Peripheral blood smear.
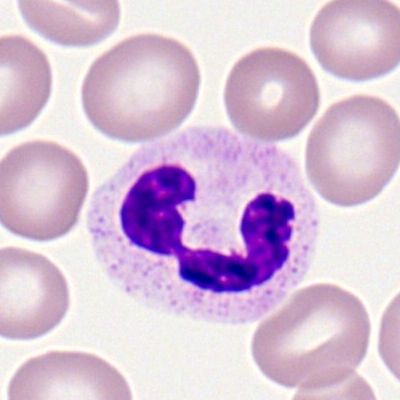

Showing a neutrophil (segmented).